Bone marrow smear:
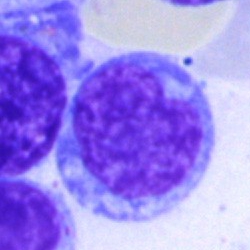

Monocyte.